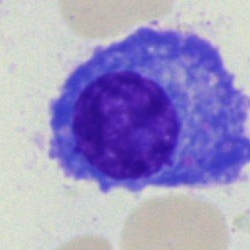

Specimen: bone marrow smear.
Morphological class: plasma cell.
Lineage: lymphoid.